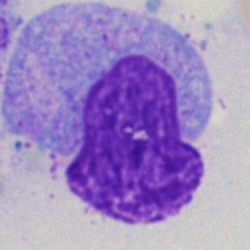 Showing an artefact.